Bone marrow smear
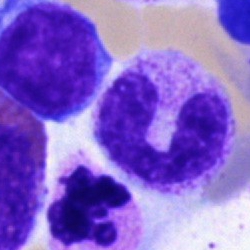
Cell at the center identified as a band neutrophil.